Bone marrow aspirate smear; 40× objective, oil immersion
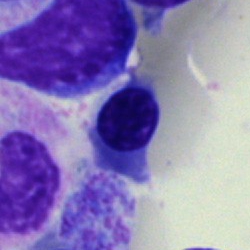

Specimen: bone marrow aspirate smear.
Morphological class: erythroblast.
Lineage: erythroid.